Bone marrow smear. MGG-stained.
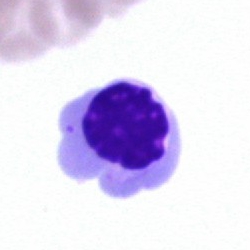 Cell at the center identified as an erythroblast.